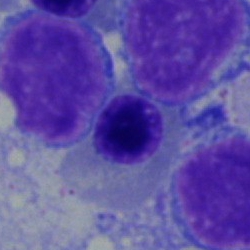

Showing a nucleated red cell.